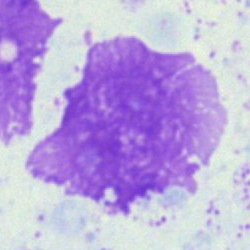An artifact.